Bone marrow aspirate smear — 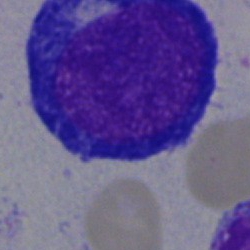

Classification — pronormoblast.